Peripheral blood film
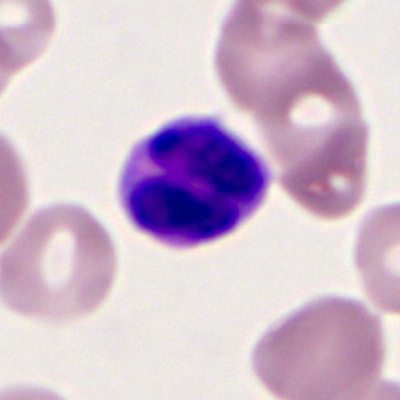

Polymorphonuclear neutrophil.